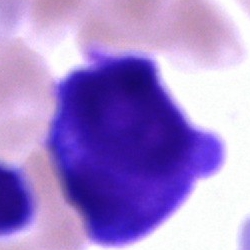

Morphological class — unidentifiable cell.